Single-cell crop. Pappenheim-stained. Bone marrow smear.
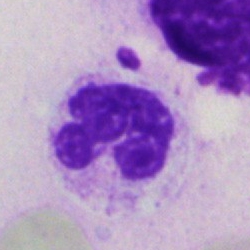
Q: Identify the cell.
A: It is a segmented neutrophil.